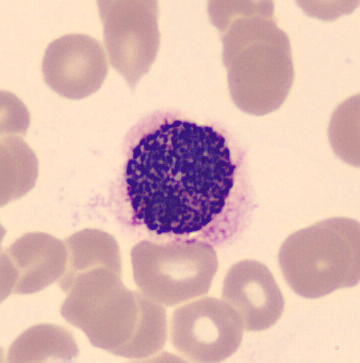

Peripheral blood film.
Identified as a basophil.